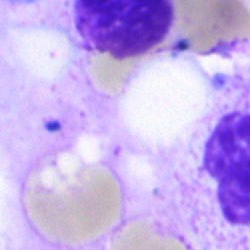 Specimen: bone marrow aspirate smear.
Cell type: artefact.